Bone marrow aspirate smear; MGG-stained; cropped around one cell — 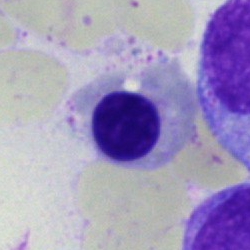
Showing a nucleated red blood cell.